Bone marrow smear — 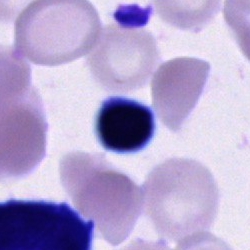
Classification: unidentifiable cell.